Bone marrow aspirate smear; 40× oil immersion; field centered on one cell: 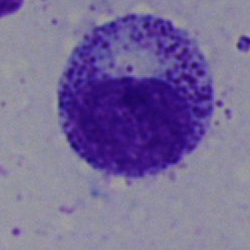 The cell type is myelocyte.